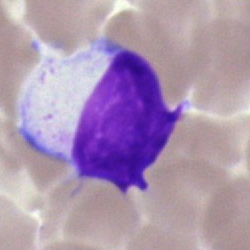
The morphological class is lymphocyte.